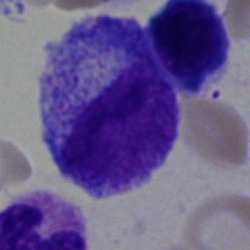

Specimen: bone marrow aspirate smear.
Classification: progranulocyte.
Lineage: myeloid.